Bone marrow smear: 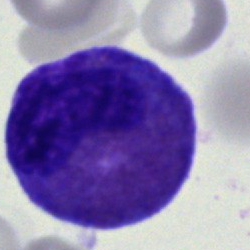

Q: What is the morphological classification of this cell?
A: It is an eosinophilic granulocyte.